Bone marrow smear: 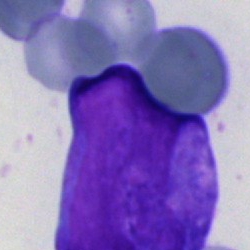

Q: Identify the cell.
A: This is a blast cell.